Bone marrow aspirate smear: 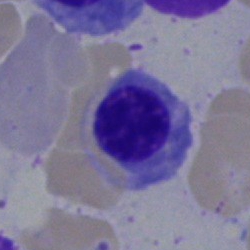 Impression — nucleated red cell.